Bone marrow smear — 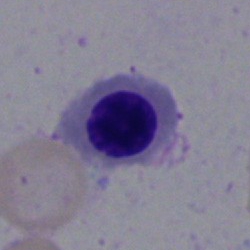 The cell is nucleated red blood cell.